Bone marrow smear:
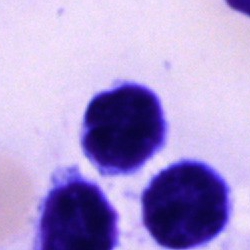This is a lymphocyte.